Peripheral blood smear.
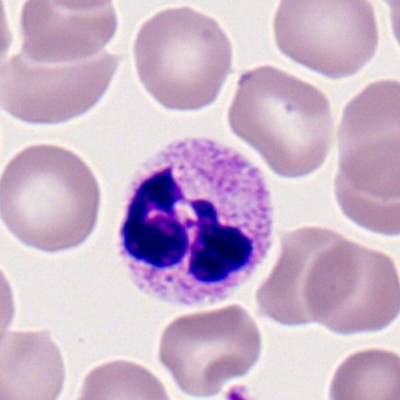 Morphological class = neutrophil (segmented).